Bone marrow smear — 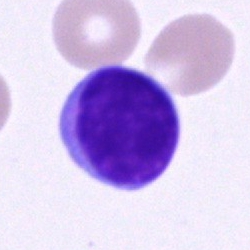 Specimen: bone marrow smear.
Cell type: lymphocyte.
Lineage: lymphoid.